Bone marrow smear; Pappenheim-stained; cropped around one cell:
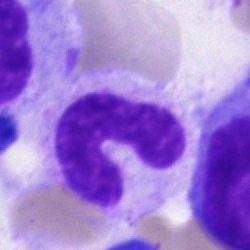Cell at the center identified as a neutrophil (band).